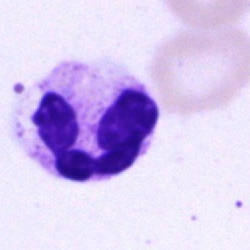

Showing a segmented neutrophil.